Bone marrow aspirate smear: 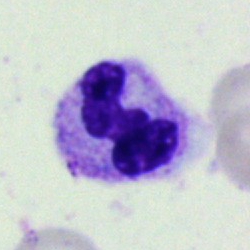The cell is polymorphonuclear neutrophil.